Bone marrow smear:
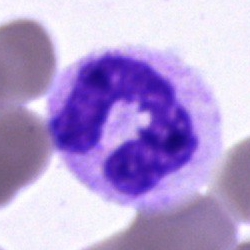
Cell type = neutrophil (band).